Bone marrow smear:
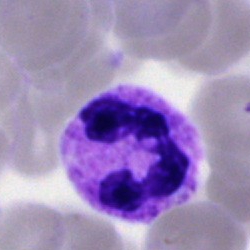A segmented neutrophil.